May-Grünwald-Giemsa/Pappenheim stain · brightfield microscopy, 40× oil immersion · bone marrow aspirate smear.
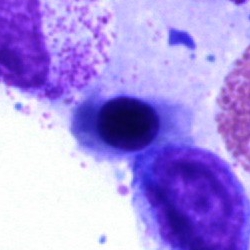The cell is nucleated red cell.